Bone marrow aspirate smear:
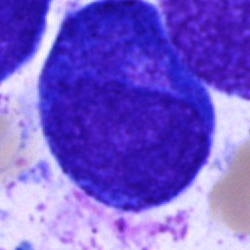

Showing a promyelocyte.